Peripheral blood smear — 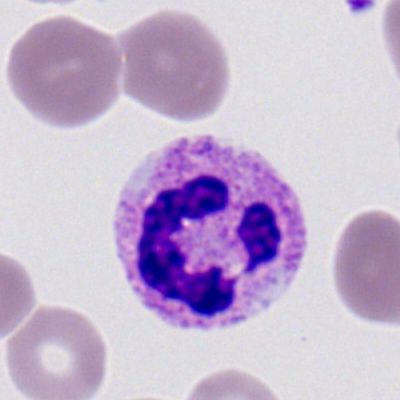Morphology consistent with a segmented neutrophil.